Peripheral blood smear:
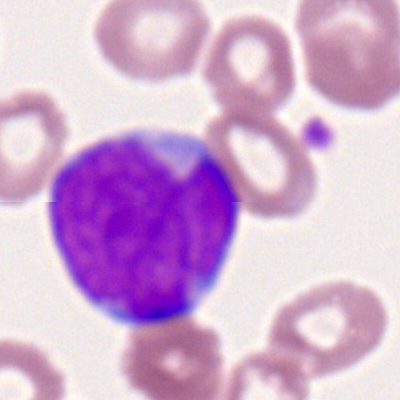
A myeloid blast.